Bone marrow smear: 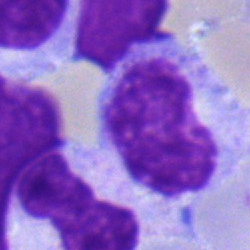The classification is metamyelocyte.